Brightfield microscopy, 40× oil immersion · bone marrow aspirate smear · May-Grünwald-Giemsa stain: 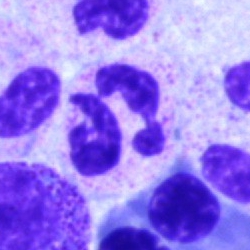

Specimen: bone marrow smear.
Morphological class: polymorphonuclear neutrophil.
Lineage: myeloid.